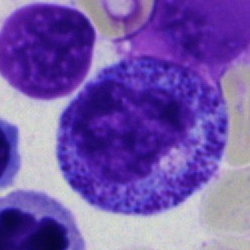

Classification = progranulocyte.